Bone marrow aspirate smear. May-Grünwald-Giemsa stain: 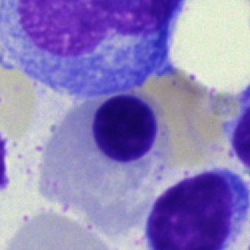
The morphological class is erythroblast.